Bone marrow smear
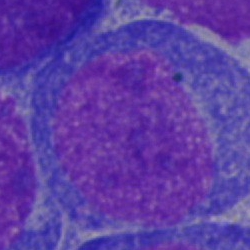 Q: What is the morphological classification of this cell?
A: Blast cell.